Bone marrow smear; field centered on one cell.
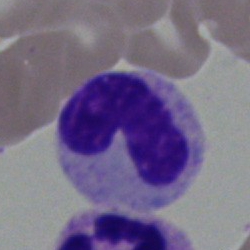This is a band neutrophil.